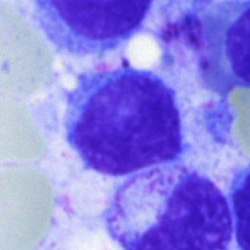 Single-cell crop from a bone marrow smear: lymphocyte.